May-Grünwald-Giemsa/Pappenheim stain; single-cell crop; bone marrow aspirate smear:
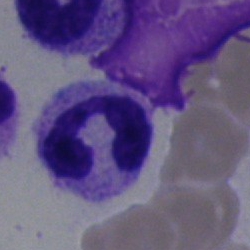

The cell shown is a polymorphonuclear neutrophil.